Field centered on one cell; bone marrow smear; brightfield, 40× oil-immersion objective:
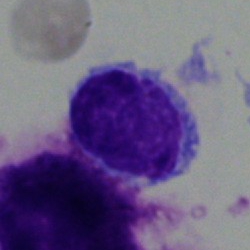 Q: Which cell type is shown here?
A: It is a lymphocyte.